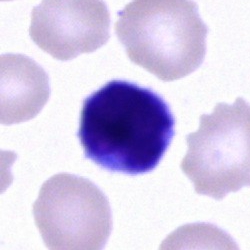

Classification — lymphocyte.